Bone marrow aspirate smear; 40× oil immersion
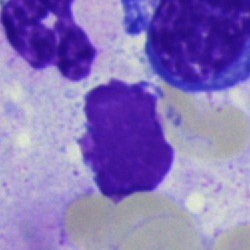Specimen: bone marrow aspirate smear.
Cell type: artifact.